Bone marrow aspirate smear. Field centered on one cell — 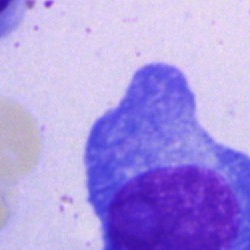 Classification: plasmacyte.